Peripheral blood film:
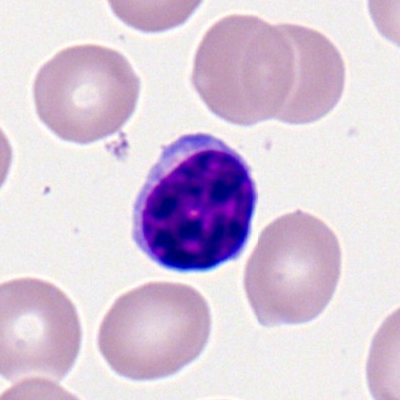
Impression → lymphocyte.